Bone marrow aspirate smear. MGG-stained — 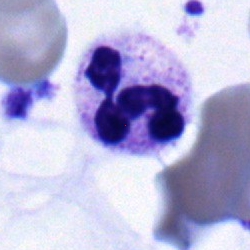 Specimen: bone marrow smear.
Cell: neutrophil (segmented).
Lineage: myeloid.